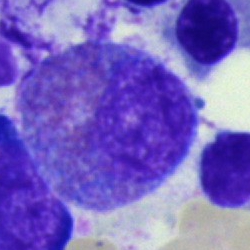
Q: What cell is this?
A: An eosinophilic granulocyte.